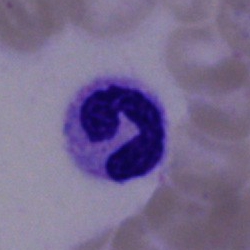Morphological class = segmented neutrophil.